Bone marrow aspirate smear · brightfield, 40× oil-immersion objective · 250×250 px — 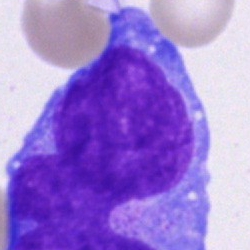 Morphology consistent with a blast.